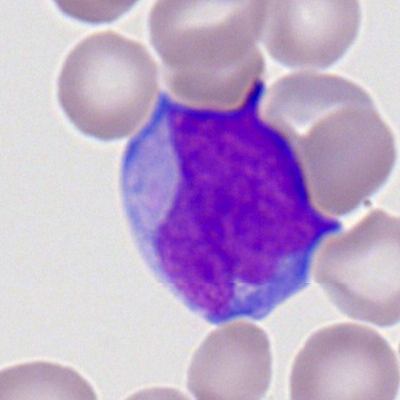
Myeloblast.